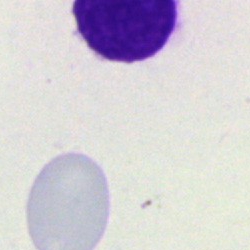{"cell_type": "artifact"}